Bone marrow aspirate smear — 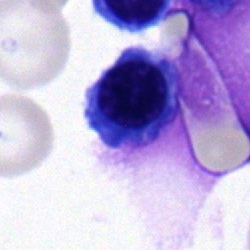The cell is nucleated red blood cell.